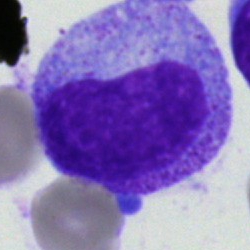
A promyelocyte on a bone marrow smear.